MGG-stained · 250×250 px · bone marrow aspirate smear — 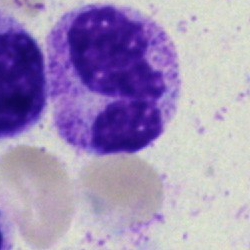
The morphological class is neutrophil (segmented).